Bone marrow smear
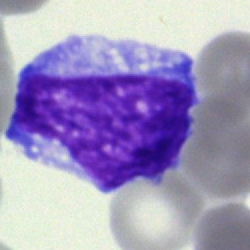The cell is blast.